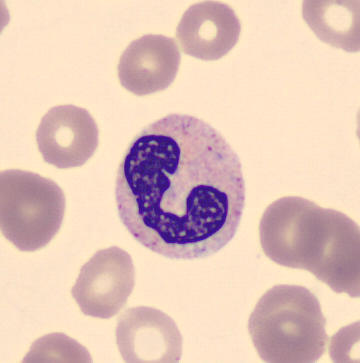 Acquisition: Peripheral blood film.

Identified as a stab cell.